Bone marrow aspirate smear — 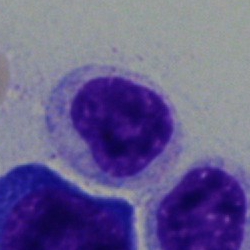

Q: What type of cell is this?
A: A myelocyte.